Bone marrow aspirate smear.
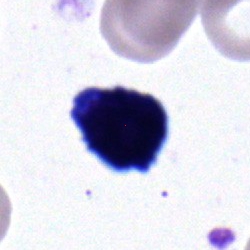

The cell shown is a lymphocyte.